Pappenheim-stained · bone marrow smear: 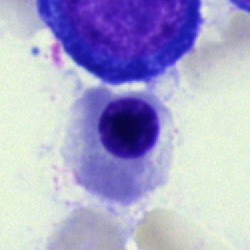Specimen: bone marrow aspirate smear.
Cell: erythroblast.
Lineage: erythroid.